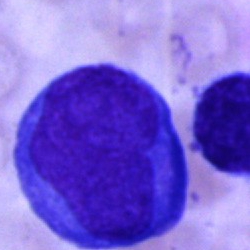

A blast.